Cell of interest centered in the field. Bone marrow smear — 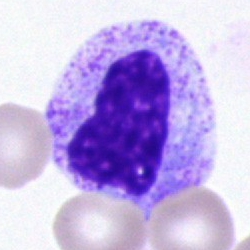
Morphology — metamyelocyte.